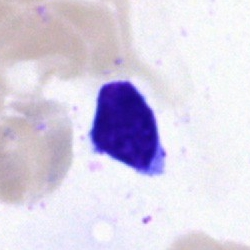Cell = lymphocyte.